Bone marrow aspirate smear:
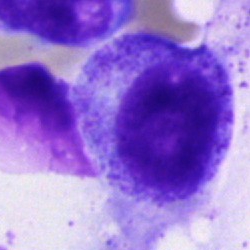 A progranulocyte.